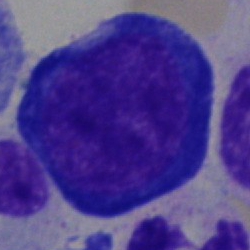 Specimen: bone marrow smear.
Morphological class: proerythroblast.